Bone marrow aspirate smear:
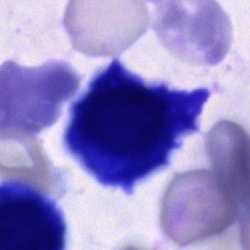 Q: What cell is this?
A: This is an unidentifiable cell.